Single-cell crop · bone marrow smear · 250×250 px
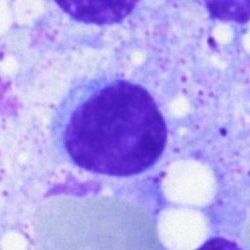
The classification is lymphocyte.